Cell of interest centered in the field. 40× oil immersion. Bone marrow smear:
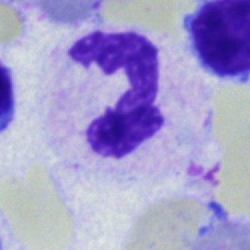
Morphology consistent with a segmented neutrophil.